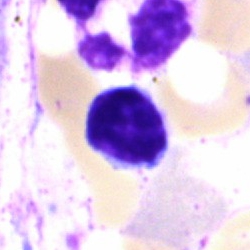

Morphology → lymphocyte.